Peripheral blood smear:
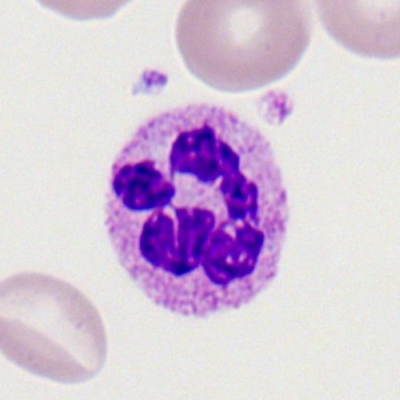 Morphology → segmented neutrophil.